40× objective, oil immersion; Pappenheim-stained; bone marrow aspirate smear.
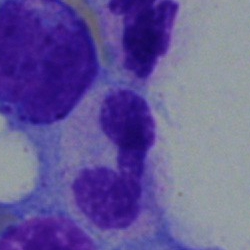 Specimen: bone marrow aspirate smear.
Cell type: neutrophil (band).
Lineage: myeloid.